MGG-stained. Bone marrow aspirate smear:
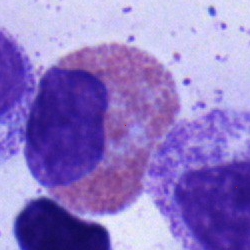Classification — eosinophilic granulocyte.